40× objective, oil immersion; bone marrow smear:
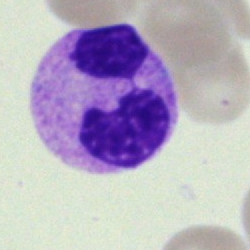Q: What is the morphological classification of this cell?
A: A segmented neutrophil.